Bone marrow aspirate smear:
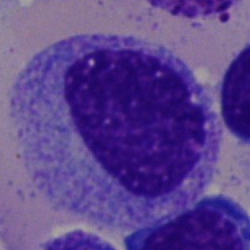
Specimen: bone marrow aspirate smear.
Morphological class: promyelocyte.